May-Grünwald-Giemsa stain · bone marrow aspirate smear — 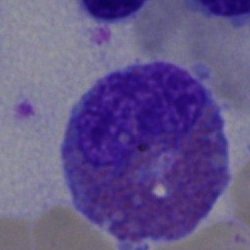 Morphological class — eosinophil.